Bone marrow smear · brightfield, 40× oil-immersion objective.
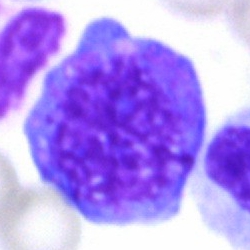 Q: What type of cell is this?
A: Progranulocyte.